Bone marrow aspirate smear: 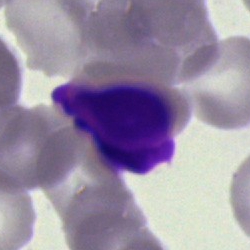 This is an artifact.